Bone marrow aspirate smear.
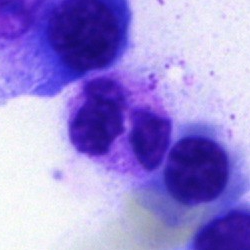
Morphology consistent with a neutrophil (segmented).